Peripheral blood smear · field centered on one cell · Romanowsky-type stain.
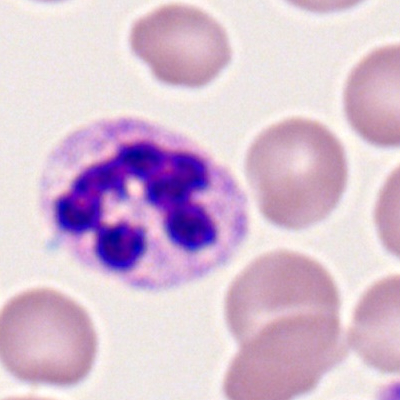
Specimen: peripheral blood film.
Classification: segmented neutrophil.
Lineage: myeloid.